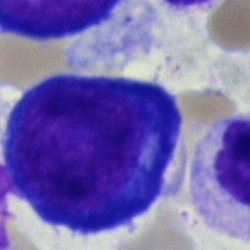Single-cell crop from a bone marrow smear: pronormoblast.